Bone marrow aspirate smear:
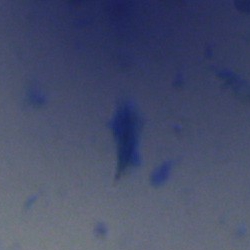 Q: What is shown here?
A: Artefact.